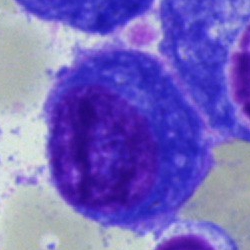A plasma cell on a bone marrow smear.